May-Grünwald-Giemsa-stained; peripheral blood film: 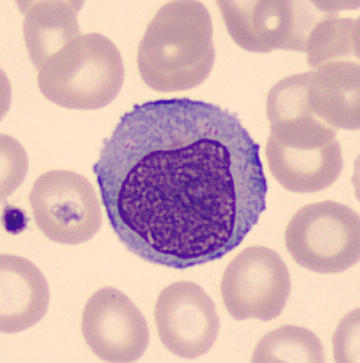Morphology — monocyte.